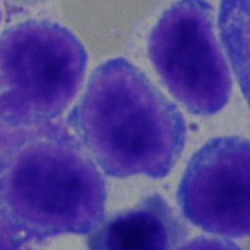

The cell shown is a lymphocyte.